Bone marrow smear.
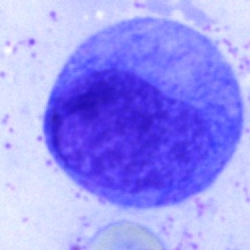Classification = progranulocyte.